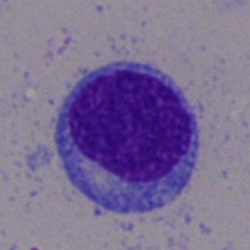

Single-cell crop from a bone marrow smear: lymphocyte.